Image size 250×250. MGG-stained. Bone marrow aspirate smear
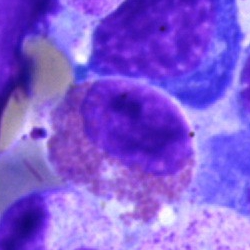Showing an eosinophil.